Bone marrow smear:
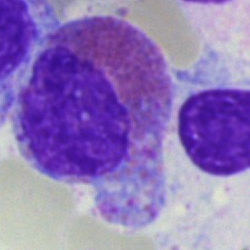Q: What is shown here?
A: An eosinophil.